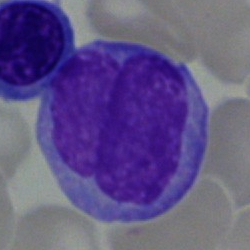Specimen: bone marrow smear.
Morphological class: monocyte.
Lineage: myeloid.